Bone marrow aspirate smear · May-Grünwald-Giemsa stain — 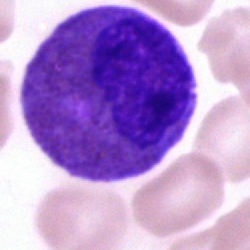
The cell shown is an eosinophilic granulocyte.